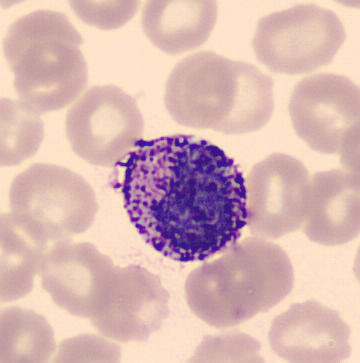 The morphological class is basophilic granulocyte.
Image: Peripheral blood film.